Bone marrow aspirate smear: 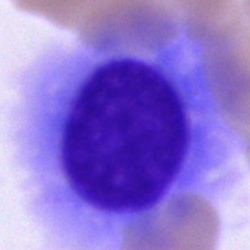

Q: Identify the cell.
A: Plasmacyte.